Pappenheim-stained · 250 by 250 pixels · bone marrow aspirate smear — 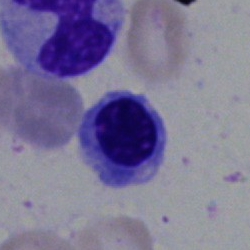

Cell: nucleated red cell.